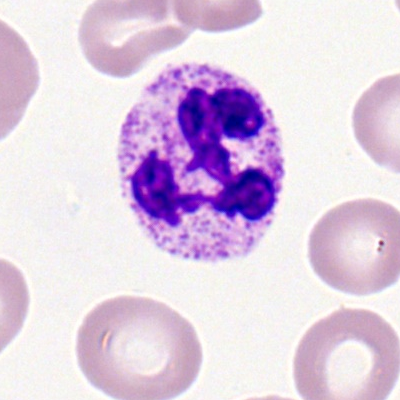 Morphology → polymorphonuclear neutrophil.